Bone marrow aspirate smear — 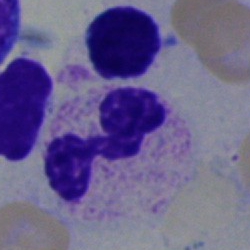

Specimen: bone marrow aspirate smear.
Cell: polymorphonuclear neutrophil.